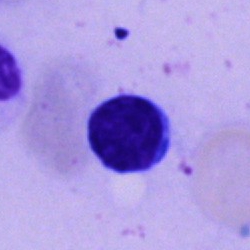Bone marrow aspirate smear, cell at the center — lymphocyte.